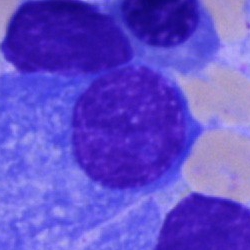 Q: What is the morphological classification of this cell?
A: This is a plasma cell.